Field centered on one cell · bone marrow aspirate smear: 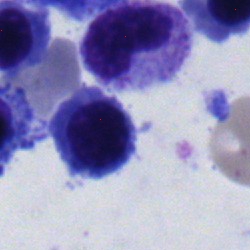

Morphology consistent with a metamyelocyte.